Bone marrow smear — 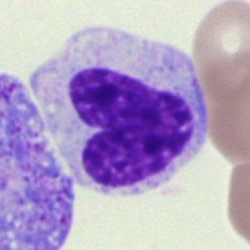

Specimen: bone marrow aspirate smear.
Morphological class: band neutrophil.